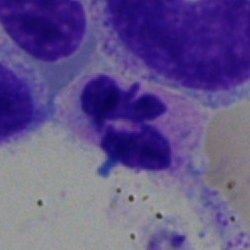

Morphological class = segmented neutrophil.